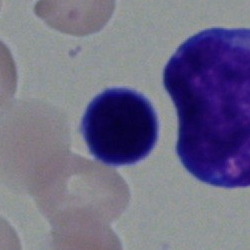Cell at the center identified as a lymphocyte.